Bone marrow aspirate smear
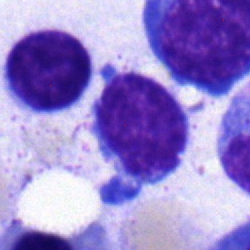

Classification = lymphocyte.